Bone marrow aspirate smear:
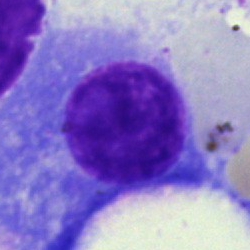

Specimen: bone marrow smear.
Classification: plasma cell.
Lineage: lymphoid.